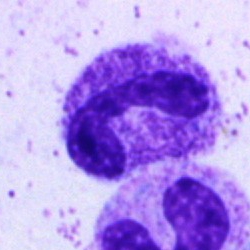 Cell at the center identified as a band neutrophil.